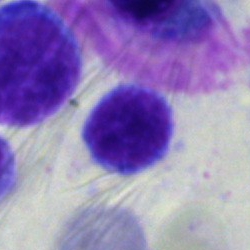 Q: What type of cell is this?
A: Lymphocyte.